Bone marrow smear.
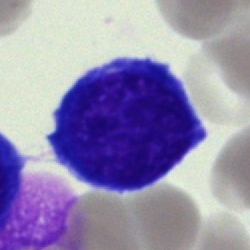
Nucleated red cell.